Bone marrow smear — 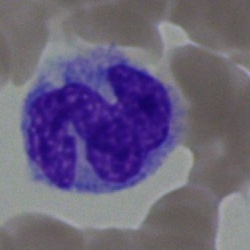
The cell shown is a monocyte.